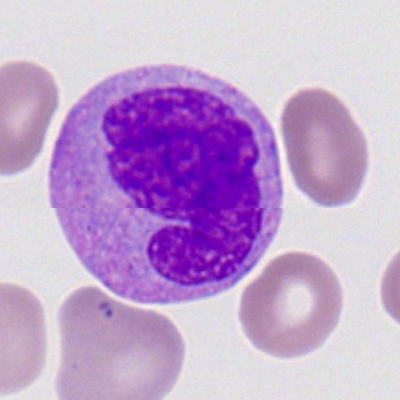
Q: What cell is this?
A: It is a monocyte.